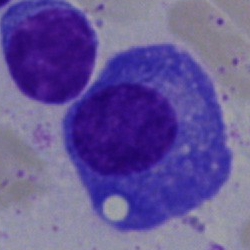

Specimen: bone marrow aspirate smear.
Morphological class: plasma cell.
Lineage: lymphoid.